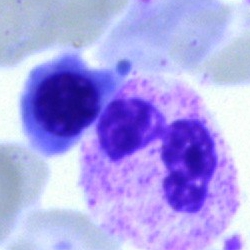
Specimen: bone marrow aspirate smear.
Morphological class: segmented neutrophil.